400 by 400 pixels; peripheral blood smear: 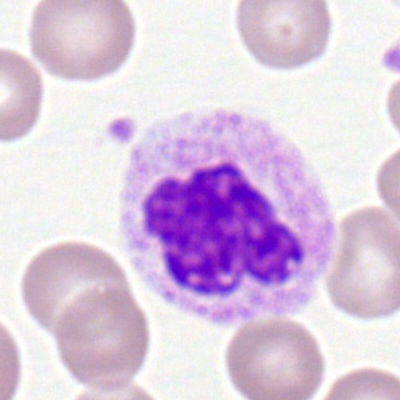

Morphology — polymorphonuclear neutrophil.